Bone marrow aspirate smear. MGG-stained: 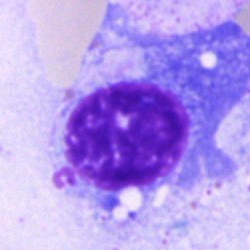This is a plasmacyte.